Bone marrow smear · MGG-stained:
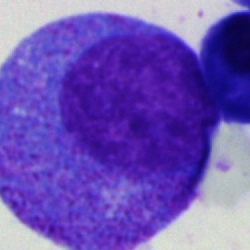
Q: What cell is this?
A: This is a promyelocyte.